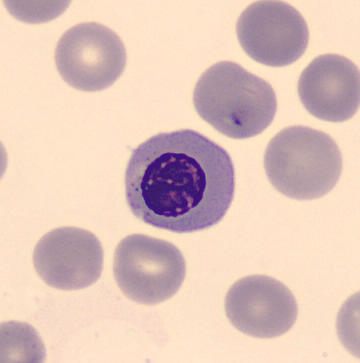 Peripheral blood smear. Field centered on one cell.
Classification = nucleated red blood cell.